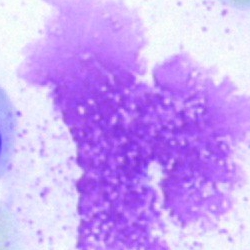
Specimen: bone marrow aspirate smear.
Morphological class: artifact.